Bone marrow aspirate smear.
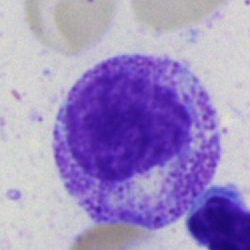

Q: What type of cell is this?
A: It is a myelocyte.